Cell of interest centered in the field; 250×250 px; bone marrow smear
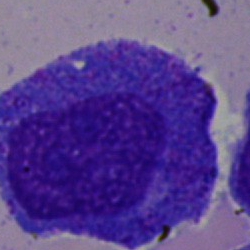

Showing a promyelocyte.